Bone marrow aspirate smear: 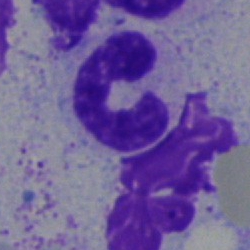 Cell: polymorphonuclear neutrophil.